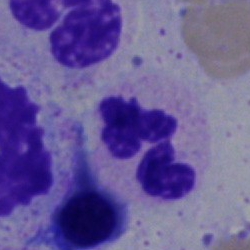Q: What is the morphological classification of this cell?
A: It is a polymorphonuclear neutrophil.